Bone marrow aspirate smear — 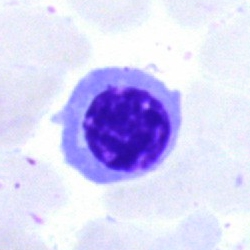Cell at the center identified as an erythroblast.